Bone marrow smear — 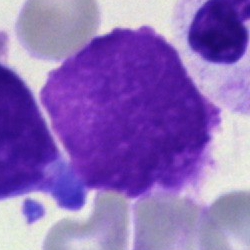 Cell type = artefact.